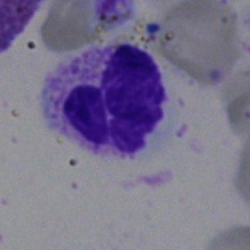

Specimen: bone marrow aspirate smear.
Cell type: segmented neutrophil.
Lineage: myeloid.